Peripheral blood smear — 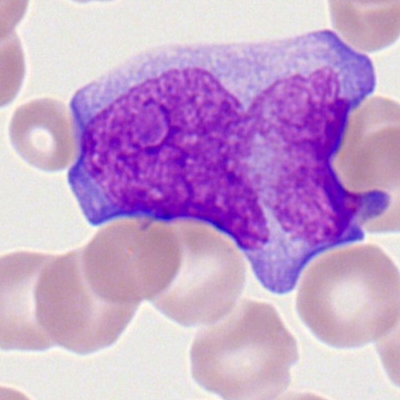Classification = myeloblast.